Bone marrow aspirate smear: 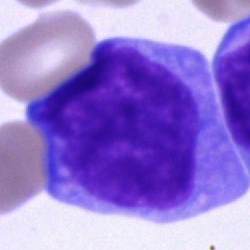

Showing a blast cell.